Bone marrow aspirate smear: 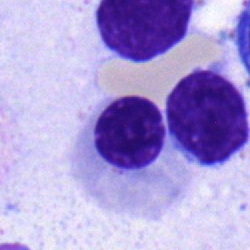

This is a nucleated red blood cell.